Bone marrow smear · cell of interest centered in the field:
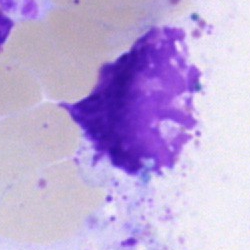
Cell type = artifact.